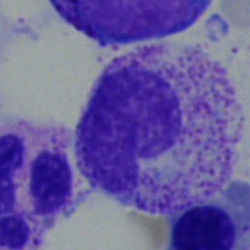

Metamyelocyte.